Bone marrow smear: 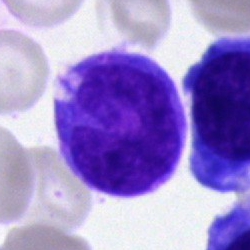 The cell shown is a monocyte.